Bone marrow aspirate smear · field centered on one cell · May-Grünwald-Giemsa stain:
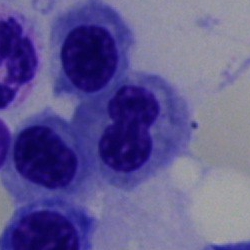Cell = nucleated red cell.